Bone marrow aspirate smear — 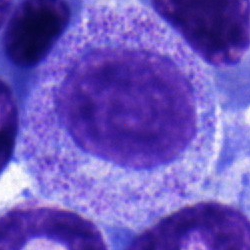This is a myelocyte.